Bone marrow aspirate smear; Pappenheim-stained: 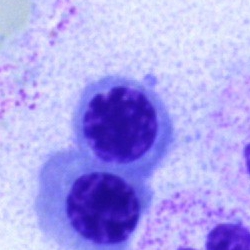
The cell type is nucleated red cell.